Bone marrow aspirate smear: 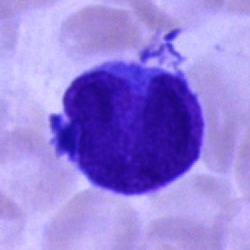
Cell type — blast.